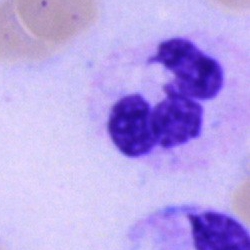 Q: What type of cell is this?
A: A segmented neutrophil.